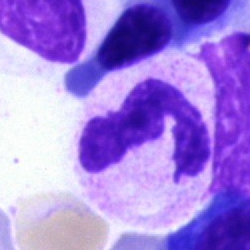Cell at the center identified as a segmented neutrophil.